Brightfield, 40× oil-immersion objective; bone marrow smear; Pappenheim-stained.
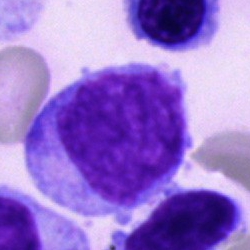 The cell shown is a blast.